Bone marrow aspirate smear
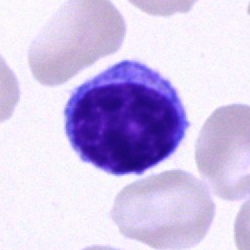Q: Identify the cell.
A: It is a lymphocyte.